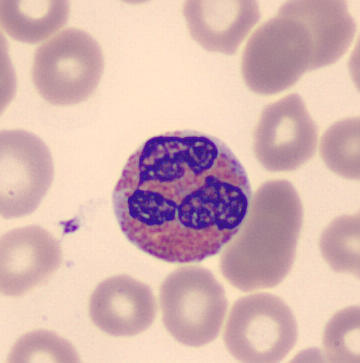Acquisition: Peripheral blood film. MGG stain. Morphology consistent with an eosinophil.